Bone marrow smear — 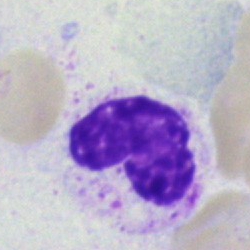Q: What is shown here?
A: It is a stab cell.